Bone marrow aspirate smear.
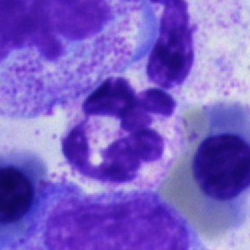 Q: What is the morphological classification of this cell?
A: A polymorphonuclear neutrophil.